Bone marrow smear — 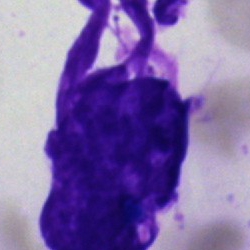
Morphology — artifact.